Bone marrow smear.
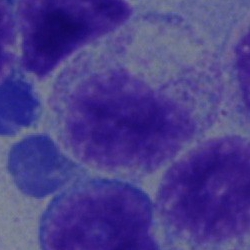
Q: Which cell type is shown here?
A: A myelocyte.